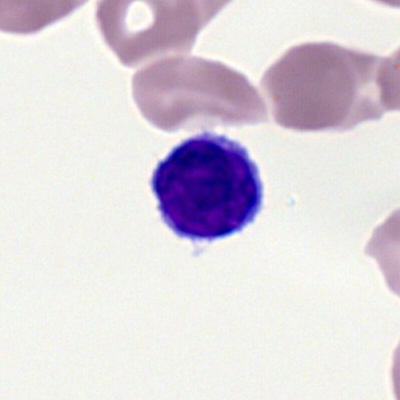 Cell type — lymphocyte.